Bone marrow aspirate smear:
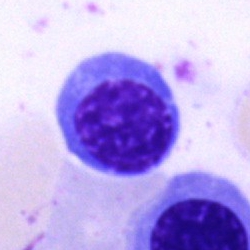Specimen: bone marrow smear.
Morphological class: blast cell.